Peripheral blood film. 100× oil immersion:
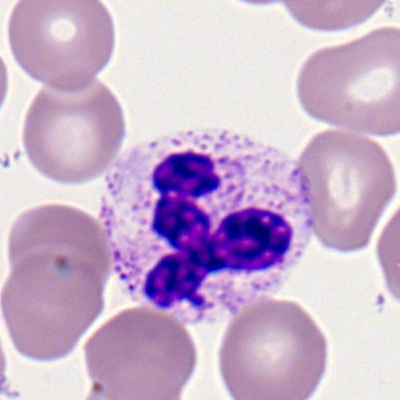
Morphological class — polymorphonuclear neutrophil.